Peripheral blood smear: 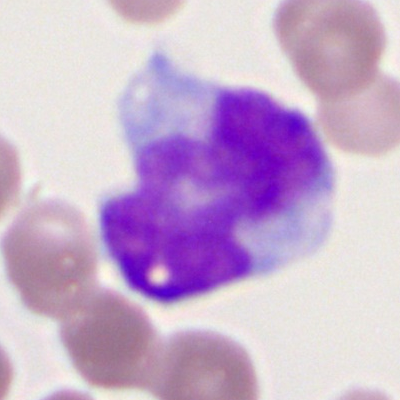

Monocyte.